Bone marrow aspirate smear: 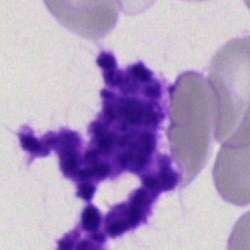Artefact.